Bone marrow aspirate smear
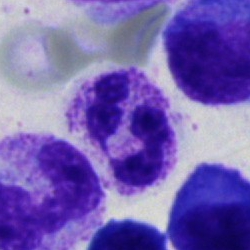 Morphological class = segmented neutrophil.